Bone marrow smear:
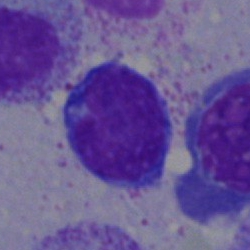A lymphocyte.